MGG-stained; bone marrow smear.
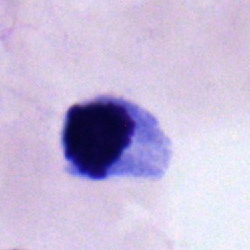 The cell shown is a normoblast.